Image size 250×250; bone marrow smear: 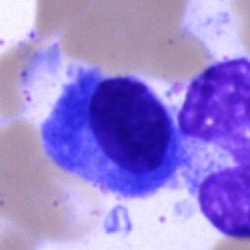

Cell: plasmacyte.